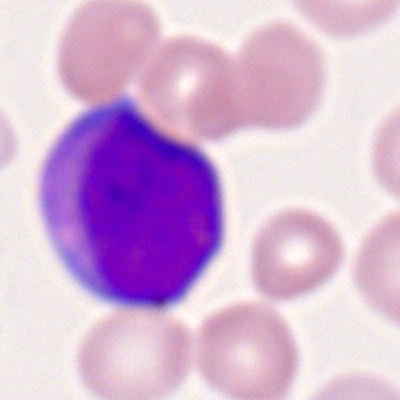Specimen: peripheral blood film.
Cell: myeloblast.
Lineage: myeloid.